Bone marrow aspirate smear
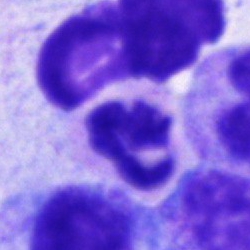{"cell_type": "polymorphonuclear neutrophil", "lineage": "myeloid"}